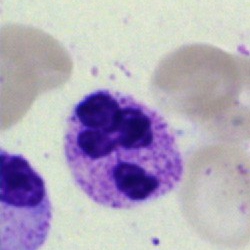 Showing a neutrophil (segmented).